Bone marrow aspirate smear:
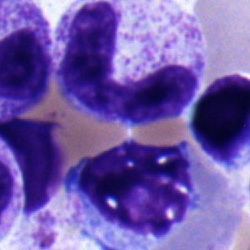 The cell shown is a lymphocyte.